Bone marrow smear:
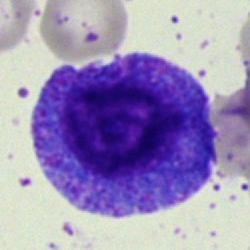{"cell_type": "progranulocyte", "lineage": "myeloid"}